Bone marrow aspirate smear: 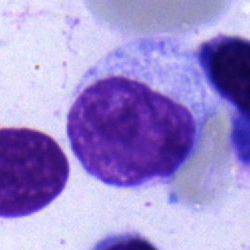
Specimen: bone marrow smear.
Morphological class: myelocyte.
Lineage: myeloid.